Bone marrow smear; field centered on one cell:
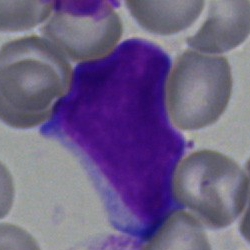
{"cell_type": "blast"}